Cell of interest centered in the field; bone marrow smear; Pappenheim-stained
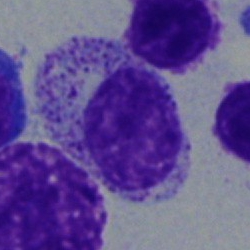

The cell type is myelocyte.